Bone marrow aspirate smear · image size 250×250
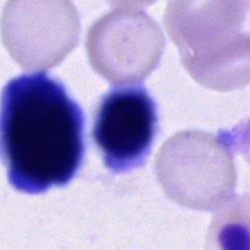The morphological class is unidentifiable cell.